Peripheral blood film:
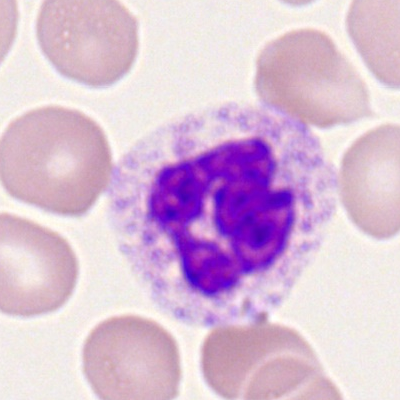 The cell shown is a neutrophil (segmented).